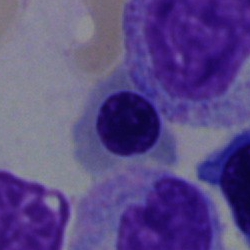 Morphological class — normoblast.